Bone marrow smear — 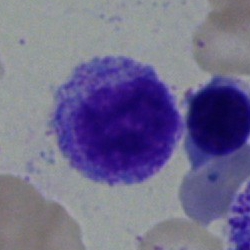 Morphological class: myelocyte.